Peripheral blood film — 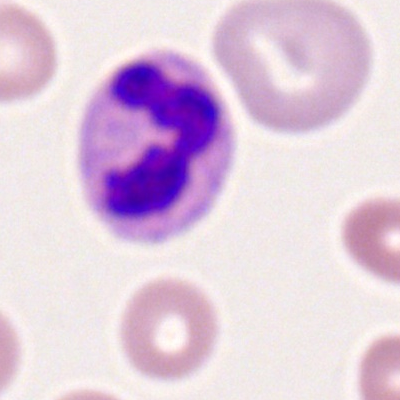
The morphological class is polymorphonuclear neutrophil.